Peripheral blood smear
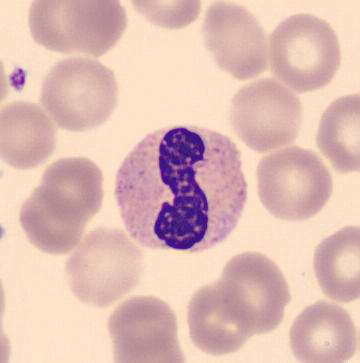 The cell shown is a band neutrophil.